Bone marrow aspirate smear: 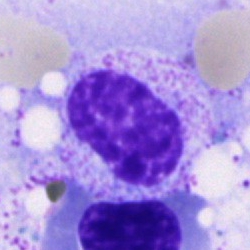
Myelocyte.